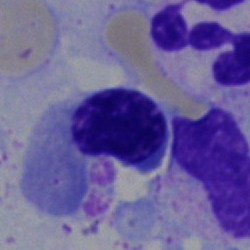

Q: Which cell type is shown here?
A: An erythroblast.